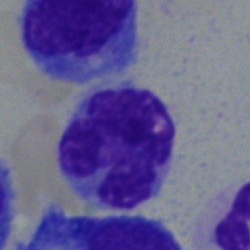
{"cell_type": "monocyte"}